Bone marrow smear.
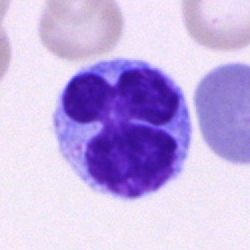 Unidentifiable cell.